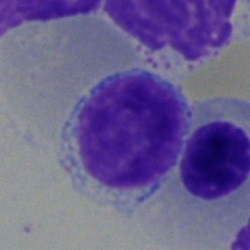

Q: Identify the cell.
A: A lymphocyte.